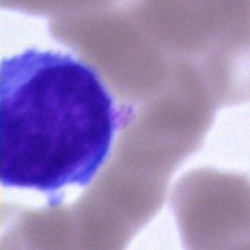Q: Which cell type is shown here?
A: Blast.